Bone marrow aspirate smear:
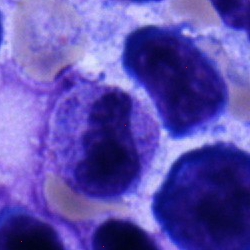Specimen: bone marrow smear.
Cell: metamyelocyte.
Lineage: myeloid.